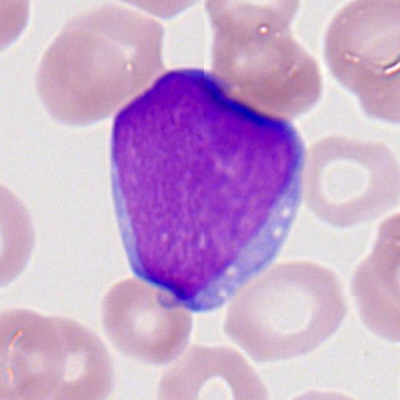Cell = myeloid blast.